Bone marrow smear — 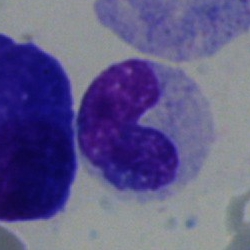The cell shown is a band-form neutrophil.